250×250 px; bone marrow smear
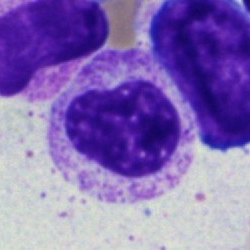

Q: Which cell type is shown here?
A: Myelocyte.